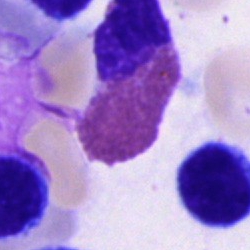{"cell_type": "eosinophil", "lineage": "myeloid"}